Bone marrow aspirate smear:
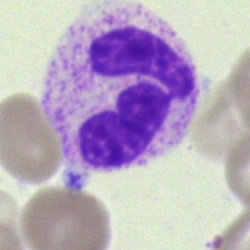 Specimen: bone marrow aspirate smear.
Classification: neutrophil (segmented).